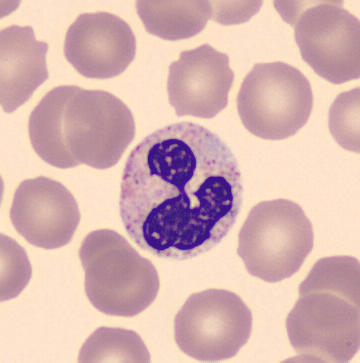
Acquisition: Peripheral blood smear. {"cell_type": "polymorphonuclear neutrophil"}